Single-cell crop; 250×250; bone marrow smear — 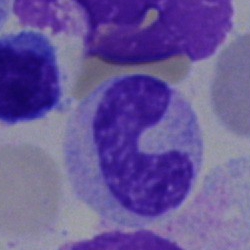
Q: Which cell type is shown here?
A: This is a stab cell.